Bone marrow aspirate smear; 40× oil immersion
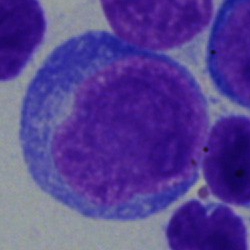 Morphology — blast.